Bone marrow smear · MGG-stained — 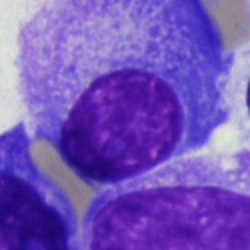 Specimen: bone marrow aspirate smear.
Morphological class: plasma cell.
Lineage: lymphoid.